Bone marrow smear; field centered on one cell:
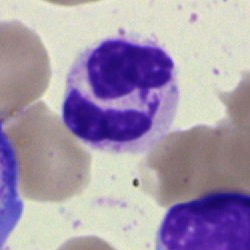

Specimen: bone marrow smear.
Morphological class: polymorphonuclear neutrophil.